Romanowsky-type stain; peripheral blood film.
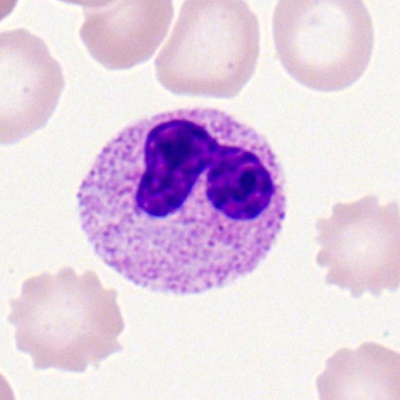 Neutrophil (segmented).